Bone marrow smear — 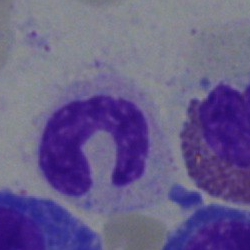
A neutrophil (band).